Cell of interest centered in the field; bone marrow smear; image size 250×250
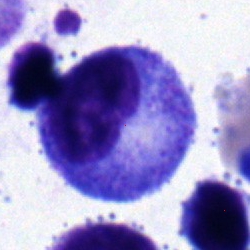This is a progranulocyte.